Bone marrow aspirate smear; May-Grünwald-Giemsa stain:
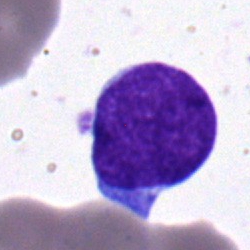
A blast cell.